Peripheral blood smear: 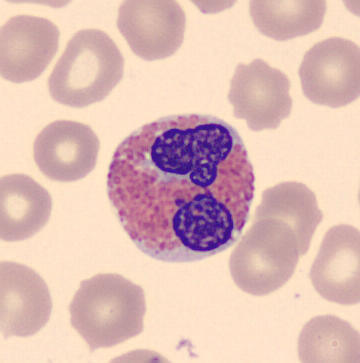

Morphology — eosinophilic granulocyte.